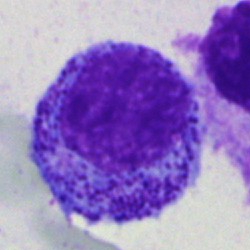
The cell shown is a progranulocyte.